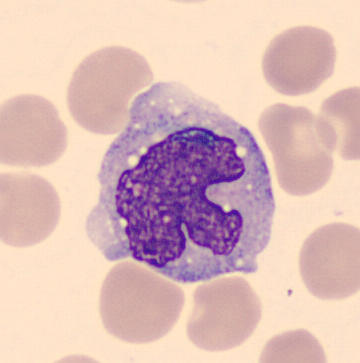Monocyte.